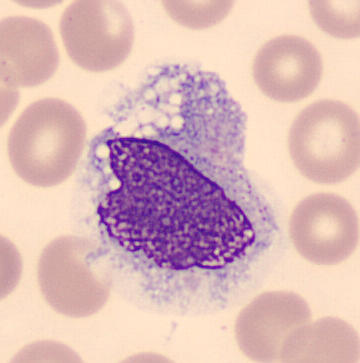
Impression — monocyte. Preparation: Imaged on a CellaVision DM96 analyser. MGG-stained. Peripheral blood smear.